Bone marrow aspirate smear — 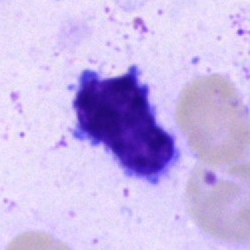 Morphology → lymphocyte.